Peripheral blood film — 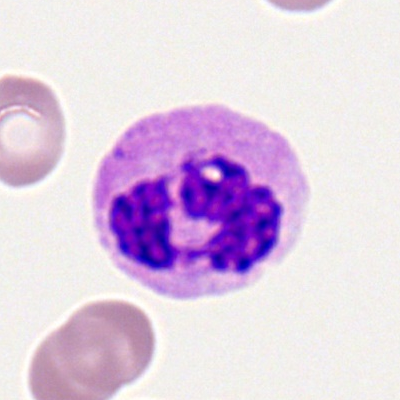Q: Identify the cell.
A: This is a neutrophil (segmented).